250×250 px · bone marrow aspirate smear
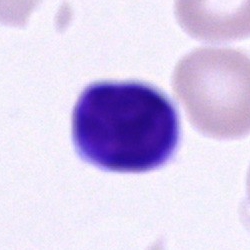
Morphological class = lymphocyte.